Brightfield, 40× oil-immersion objective. Bone marrow smear:
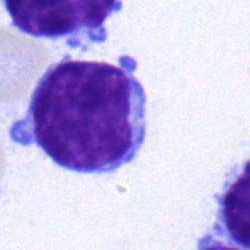A lymphocyte.